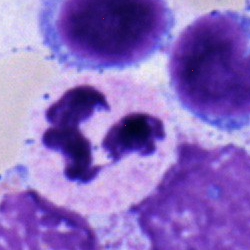

The classification is band-form neutrophil.